Bone marrow aspirate smear; 250×250 px.
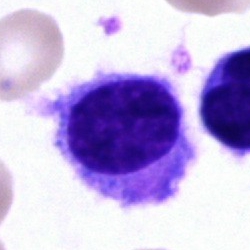

This is a hairy cell.